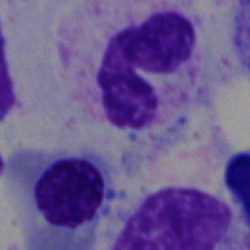

Q: What is shown here?
A: It is a neutrophil (segmented).